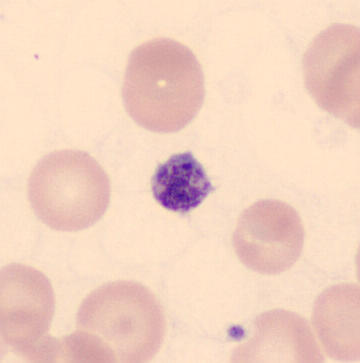 {"cell_type": "platelet"} 360×363 px. Peripheral blood smear.